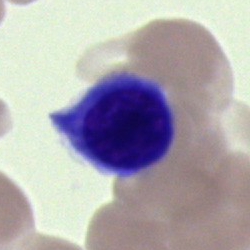

{"cell_type": "erythroblast", "lineage": "erythroid"}